40× objective, oil immersion · Pappenheim-stained · bone marrow smear
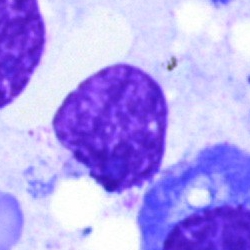Q: What is shown here?
A: It is an artifact.